250 by 250 pixels. 40× objective, oil immersion. Bone marrow smear:
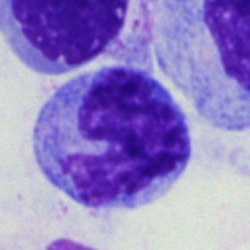

A monocyte.